Bone marrow aspirate smear: 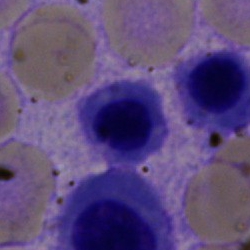

Cell type: normoblast.